Cropped around one cell. Bone marrow aspirate smear. MGG-stained:
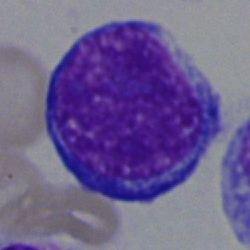

Morphological class — nucleated red cell.